40× oil immersion; bone marrow aspirate smear
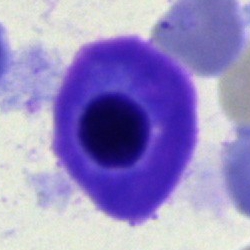Morphology — plasmacyte.